Bone marrow aspirate smear. Cropped around one cell. Pappenheim-stained: 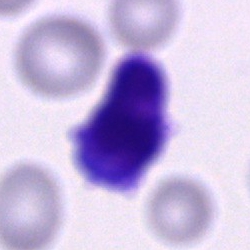

Unidentifiable cell.